Bone marrow smear. May-Grünwald-Giemsa/Pappenheim stain.
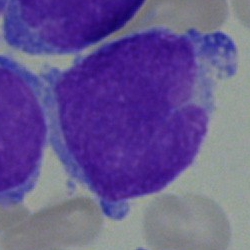
{"cell_type": "blast"}